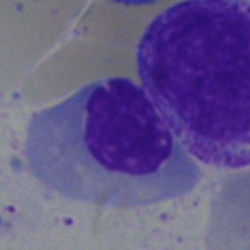
Classification — normoblast.